Bone marrow aspirate smear: 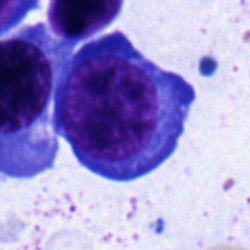{"cell_type": "nucleated red cell", "lineage": "erythroid"}